Peripheral blood film · 100× objective, oil immersion · Romanowsky-stained — 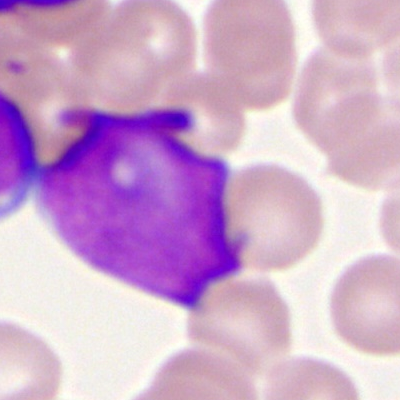A myeloid blast.